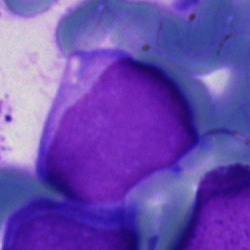 Blast.